Bone marrow smear. Image size 250×250
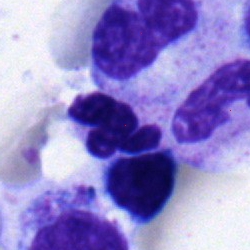

Classification — polymorphonuclear neutrophil.